250 by 250 pixels · bone marrow smear — 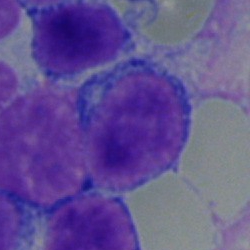 Impression → lymphocyte.